Peripheral blood film — 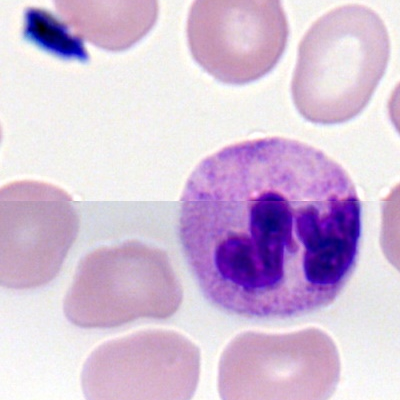

Cell — segmented neutrophil.